Bone marrow smear — 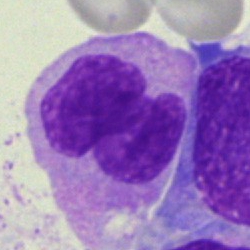

Monocyte.